Bone marrow smear:
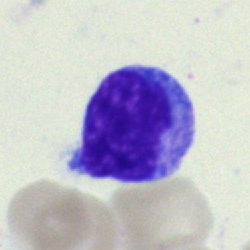

{"cell_type": "lymphocyte", "lineage": "lymphoid"}